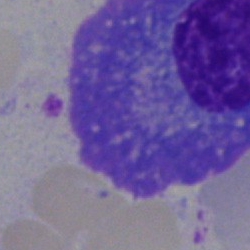 A plasmacyte.